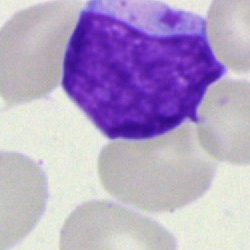Showing a blast cell.